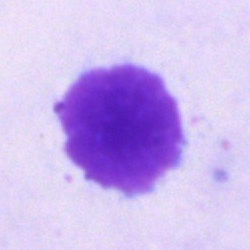

Morphology → artifact.